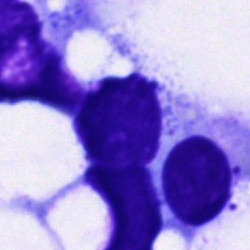An artefact on a bone marrow smear.